Bone marrow aspirate smear — 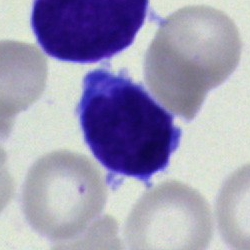
This is a blast cell.